Bone marrow aspirate smear
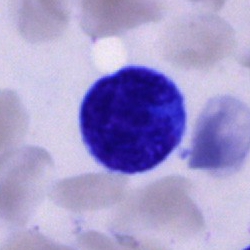
Impression — unidentifiable cell.